Bone marrow smear; 250×250 px — 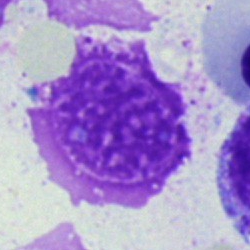

Showing an artefact.